Bone marrow aspirate smear — 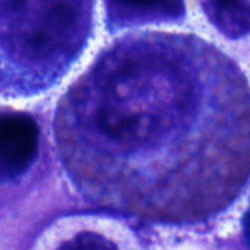
The cell shown is an eosinophil.